Bone marrow aspirate smear. Image size 250×250:
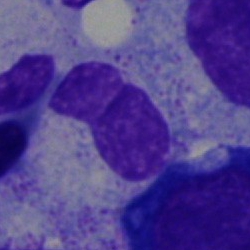
Q: Identify the cell.
A: Band-form neutrophil.